Bone marrow aspirate smear
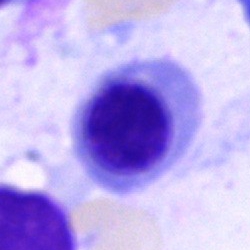Normoblast.